Image size 250×250; bone marrow aspirate smear:
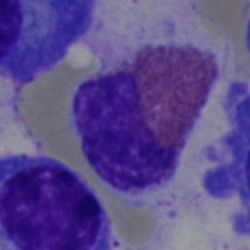

Q: What is shown here?
A: Eosinophil.